Bone marrow smear; MGG-stained: 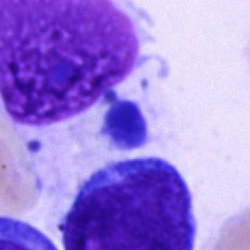Morphology consistent with a blast cell.